Bone marrow aspirate smear.
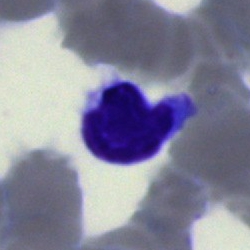

Specimen: bone marrow aspirate smear.
Classification: lymphocyte.
Lineage: lymphoid.